Bone marrow smear.
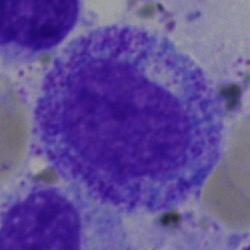A myelocyte.